Bone marrow aspirate smear — 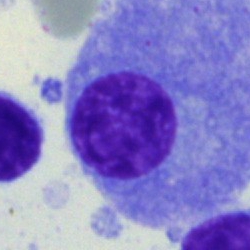Specimen: bone marrow smear.
Classification: plasma cell.
Lineage: lymphoid.